40× oil immersion. Bone marrow aspirate smear — 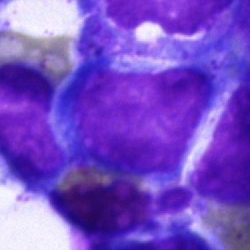
This is a blast.